Image size 250×250 · bone marrow aspirate smear:
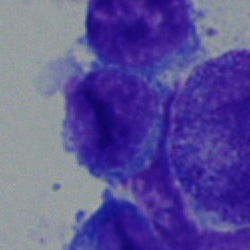The cell type is lymphocyte.